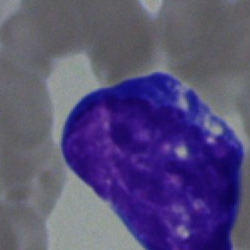
Impression — blast.